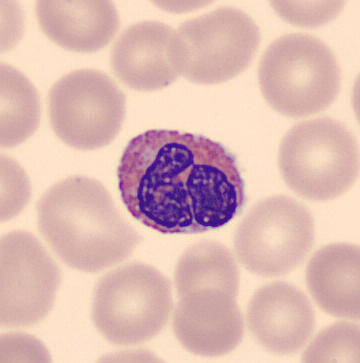 Image: Peripheral blood smear · May-Grünwald-Giemsa-stained. Morphology consistent with an eosinophil.